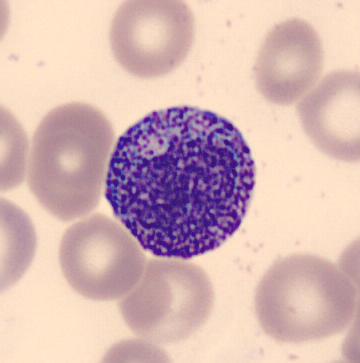Image: May Grünwald-Giemsa stain; peripheral blood film.

This is a myelocyte.